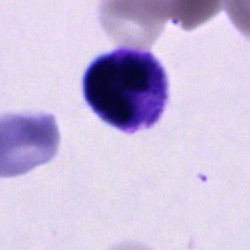Q: Identify the cell.
A: It is an unidentifiable cell.